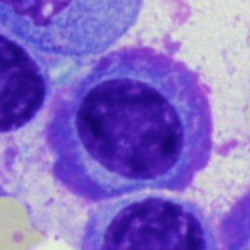 {"cell_type": "plasma cell", "lineage": "lymphoid"}